Bone marrow smear — 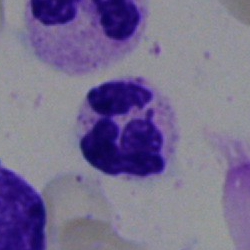Morphological class = segmented neutrophil.